Peripheral blood film: 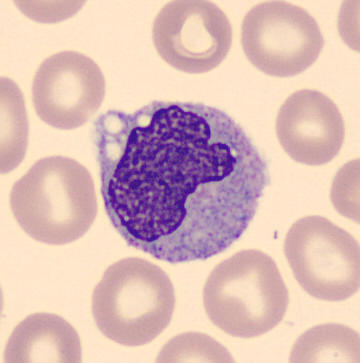Cell — monocyte.